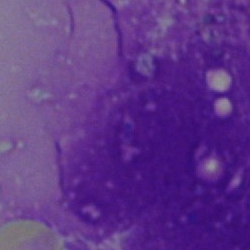Cell type: artifact.